Bone marrow smear:
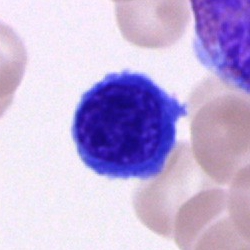The classification is normoblast.